Bone marrow aspirate smear — 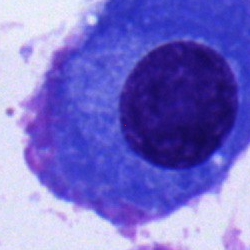 Morphology — plasmacyte.